Image size 250×250. MGG-stained. Bone marrow aspirate smear:
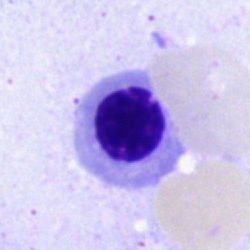
The cell shown is a normoblast.